Peripheral blood film · Romanowsky stain: 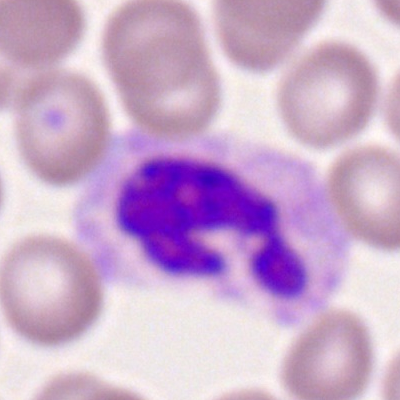 Q: What is shown here?
A: It is a neutrophil (segmented).